Bone marrow smear
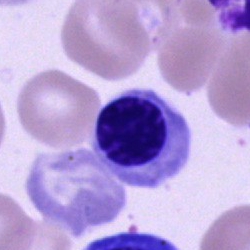The classification is erythroblast.